250×250 px · 40× objective, oil immersion · bone marrow aspirate smear
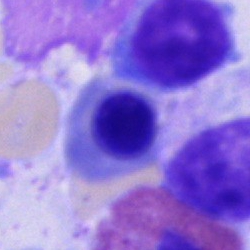Showing an erythroblast.